Bone marrow aspirate smear · 40× objective, oil immersion — 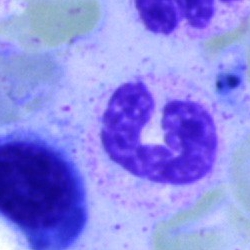 {"cell_type": "neutrophil (segmented)", "lineage": "myeloid"}